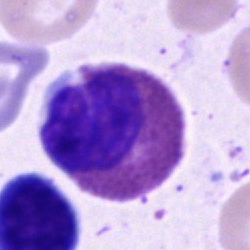
Cell type — eosinophil.